Bone marrow smear: 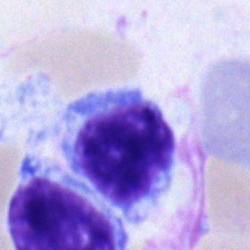 Q: What type of cell is this?
A: A lymphocyte.